Bone marrow smear: 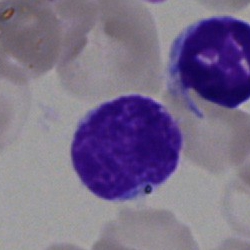 Cell at the center identified as a lymphocyte.